Peripheral blood film — 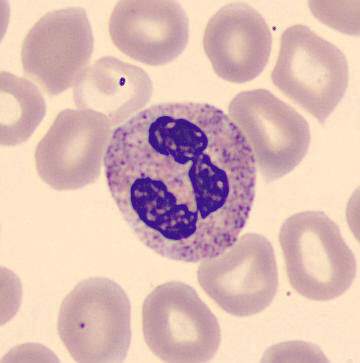 Polymorphonuclear neutrophil.